Bone marrow smear
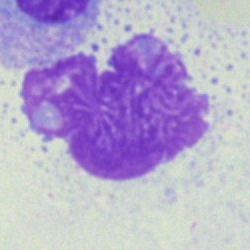 Cell at the center identified as an artifact.